40× oil immersion · bone marrow aspirate smear: 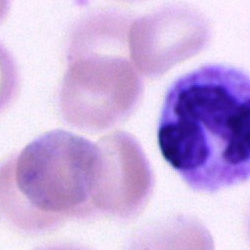 Morphology → polymorphonuclear neutrophil.